Bone marrow smear:
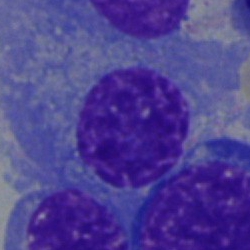Q: What type of cell is this?
A: Plasma cell.